May-Grünwald-Giemsa/Pappenheim stain; 40× objective, oil immersion; bone marrow aspirate smear:
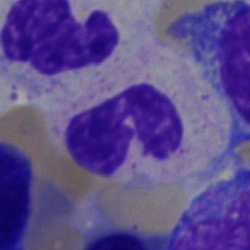 Q: What is the morphological classification of this cell?
A: A polymorphonuclear neutrophil.